Bone marrow smear.
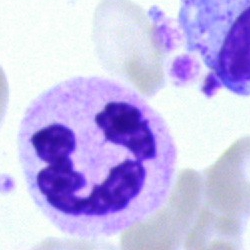 Cell type = polymorphonuclear neutrophil.